40× oil immersion. Bone marrow smear. Single-cell crop.
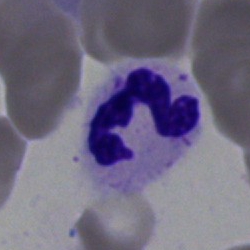

Neutrophil (segmented).